Bone marrow aspirate smear; image size 250×250: 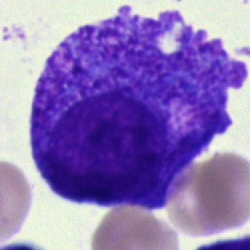 This is a myelocyte.